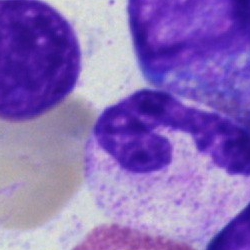Q: What is the morphological classification of this cell?
A: A segmented neutrophil.